Bone marrow smear
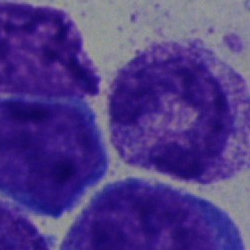

Q: Which cell type is shown here?
A: Polymorphonuclear neutrophil.